MGG-stained. Cell of interest centered in the field. Bone marrow smear.
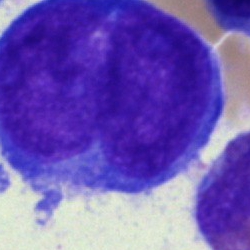
A proerythroblast.